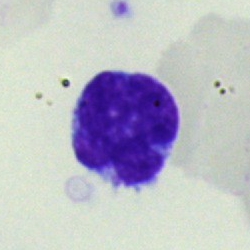 Q: What is the morphological classification of this cell?
A: Lymphocyte.